Bone marrow smear · 40× oil immersion · 250×250 px: 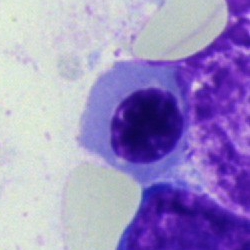

The classification is nucleated red cell.